40× objective, oil immersion; bone marrow smear.
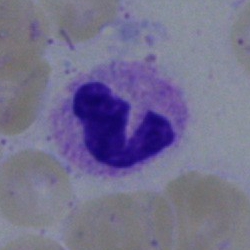 Impression → neutrophil (segmented).